Bone marrow smear — 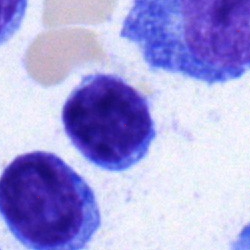 {"cell_type": "lymphocyte", "lineage": "lymphoid"}